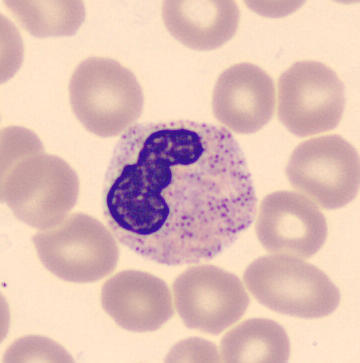

Morphology — stab cell.

Peripheral blood film.